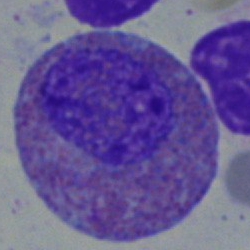
Cell type — eosinophilic granulocyte.